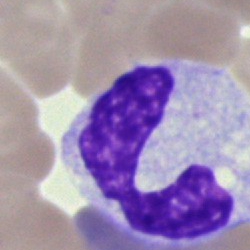
Classification: segmented neutrophil.